Bone marrow smear
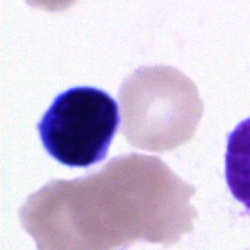 A lymphocyte.